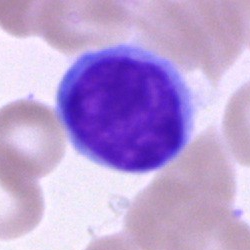
Lymphocyte.